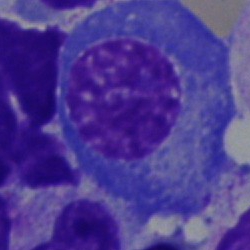The cell is plasmacyte.